Bone marrow aspirate smear: 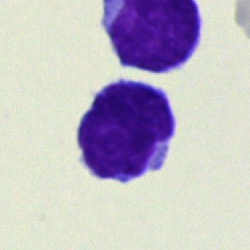

Specimen: bone marrow smear.
Classification: lymphocyte.
Lineage: lymphoid.